Bone marrow aspirate smear
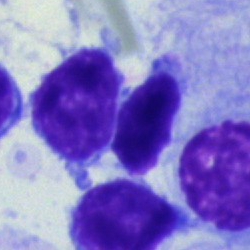 Morphology — lymphocyte.